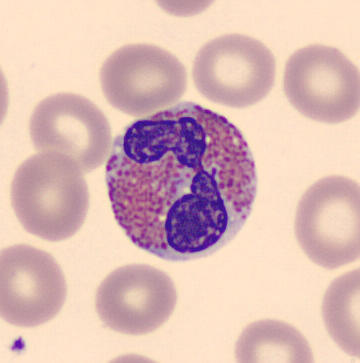
Single-cell crop from a peripheral blood smear: eosinophilic granulocyte.